Peripheral blood film: 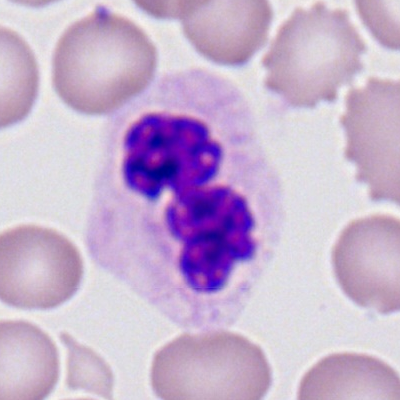

Classification — neutrophil (segmented).